Bone marrow smear:
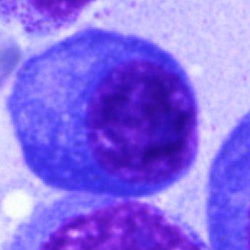 Morphology consistent with a plasmacyte.